Bone marrow smear — 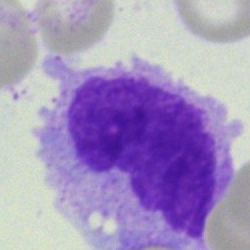 Impression — monocyte.